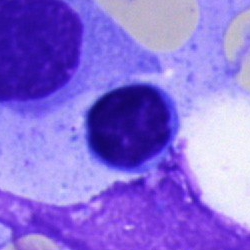 An artefact.